100× oil immersion, 14.14 px/µm; peripheral blood smear: 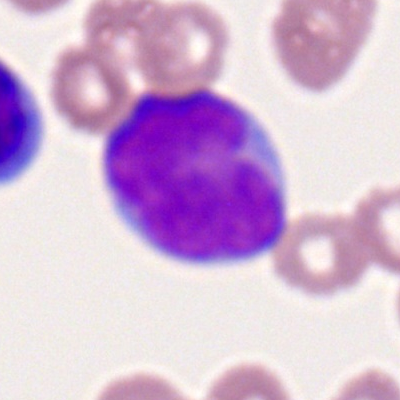 Morphology consistent with a myeloblast.